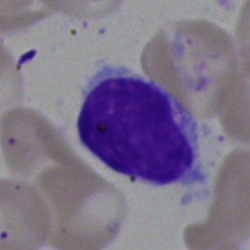

Q: What is shown here?
A: This is a lymphocyte.